Bone marrow smear. Cropped around one cell: 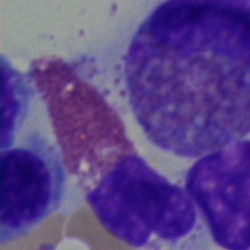
Morphology consistent with an eosinophilic granulocyte.